Bone marrow aspirate smear; brightfield microscopy, 40× oil immersion; 250 by 250 pixels
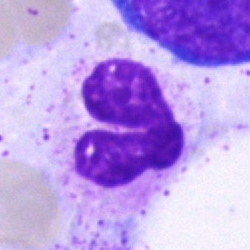
Q: What cell is this?
A: A polymorphonuclear neutrophil.